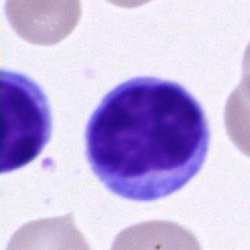

Morphology consistent with a lymphocyte.